40× oil immersion · image size 250×250 · bone marrow smear: 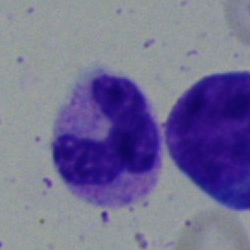
Morphological class: neutrophil (segmented).